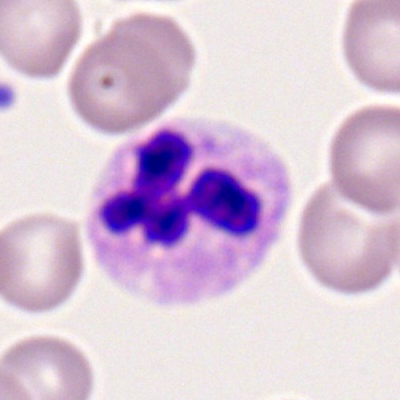 Cell at the center identified as a polymorphonuclear neutrophil.